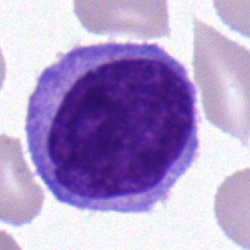 Cell at the center identified as a lymphocyte.